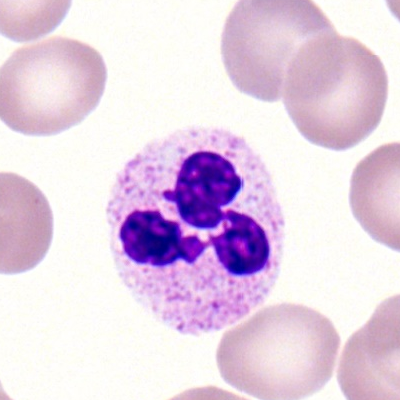A segmented neutrophil.